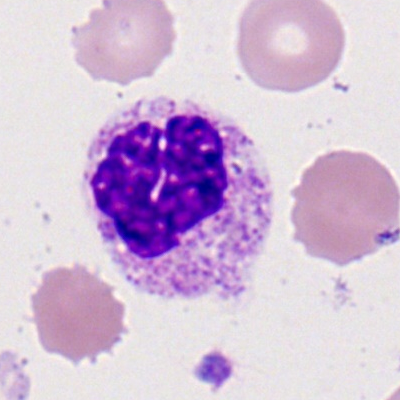

Peripheral blood film, cell at the center — band neutrophil.